Bone marrow smear.
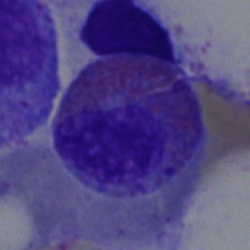

An eosinophilic granulocyte.